Cell of interest centered in the field · bone marrow aspirate smear:
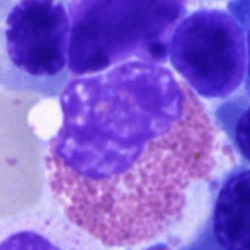 The cell shown is an eosinophil.